Image size 250×250; bone marrow aspirate smear: 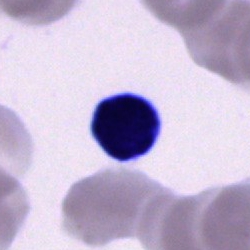Specimen: bone marrow aspirate smear.
Morphological class: unidentifiable cell.